Bone marrow smear · 40× oil immersion · image size 250×250 — 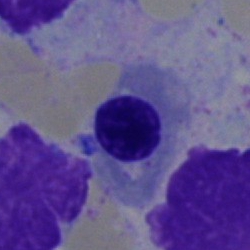

Morphological class = normoblast.